Bone marrow aspirate smear — 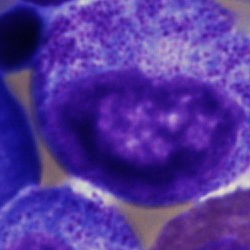
The classification is promyelocyte.